Bone marrow smear; Pappenheim-stained: 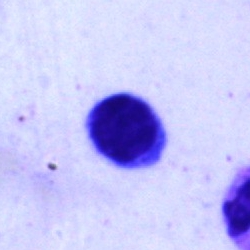

Lymphocyte.